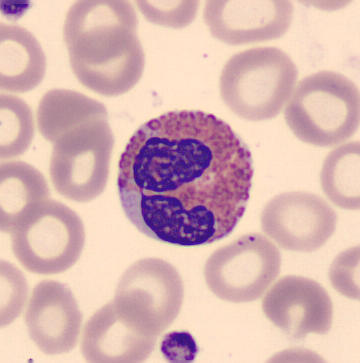
Specimen: peripheral blood film.
Cell: eosinophil.